Bone marrow smear
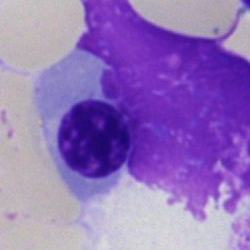 Cell at the center identified as an erythroblast.